Peripheral blood smear · automated cell imaging (CellaVision DM96) · 360×363.
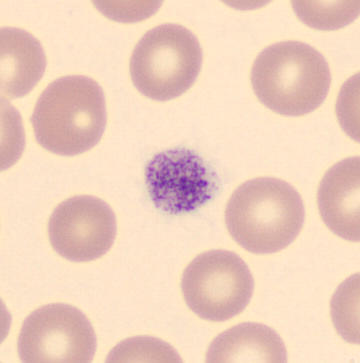Impression — thrombocyte.